Field centered on one cell; bone marrow aspirate smear: 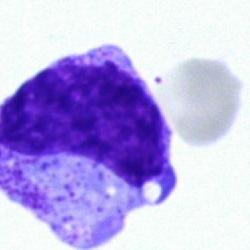

Impression → metamyelocyte.